Bone marrow aspirate smear. 250×250. Cropped around one cell — 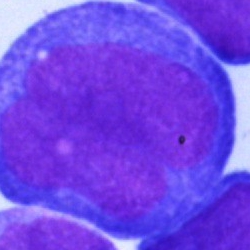 Q: Identify the cell.
A: It is a blast.